Bone marrow smear · May-Grünwald-Giemsa stain — 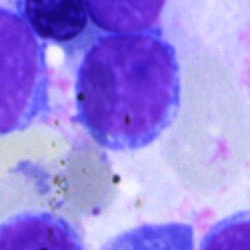
Morphological class — lymphocyte.